Bone marrow aspirate smear.
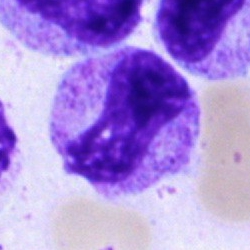
Morphological class: band neutrophil.